Romanowsky-type stain. Peripheral blood smear:
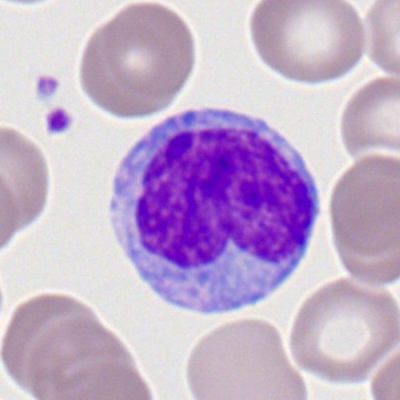

Classification: monocyte.